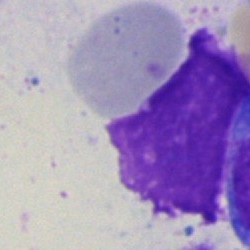 Artifact.